Bone marrow aspirate smear · brightfield microscopy, 40× oil immersion · Pappenheim-stained: 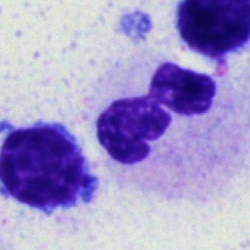The cell is neutrophil (segmented).